Bone marrow aspirate smear · cell of interest centered in the field: 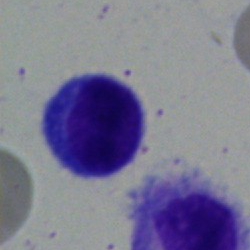 Cell — lymphocyte.